40× objective, oil immersion; bone marrow aspirate smear
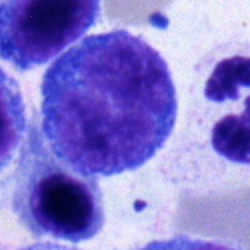

Showing a pronormoblast.